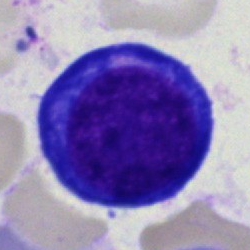 Cell type = proerythroblast.